Bone marrow aspirate smear — 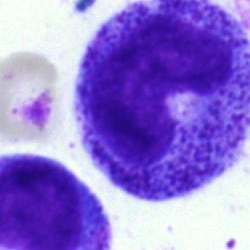

Impression → promyelocyte.